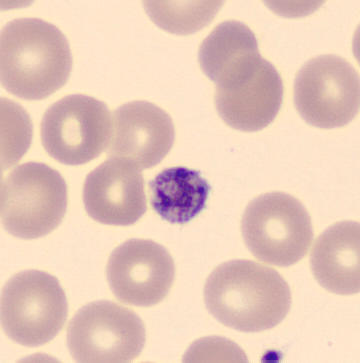

Q: What is shown here?
A: Thrombocyte.